Bone marrow smear · brightfield, 40× oil-immersion objective.
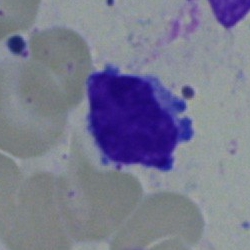Q: Which cell type is shown here?
A: A lymphocyte.